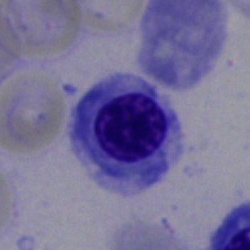 {"cell_type": "nucleated red blood cell"}